Bone marrow aspirate smear; field centered on one cell
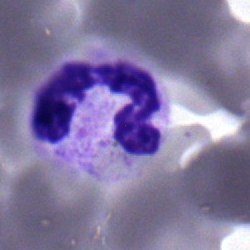

{"cell_type": "segmented neutrophil"}